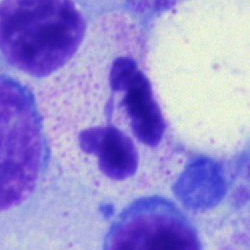 Specimen: bone marrow smear.
Morphological class: neutrophil (segmented).